Bone marrow smear — 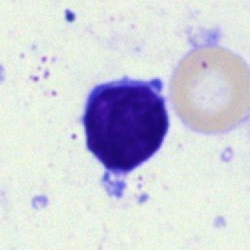

Morphology → lymphocyte.